40× oil immersion · bone marrow aspirate smear:
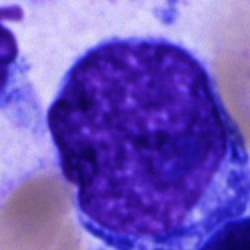
Q: What type of cell is this?
A: This is a blast cell.